Image size 250×250. Bone marrow aspirate smear. MGG-stained.
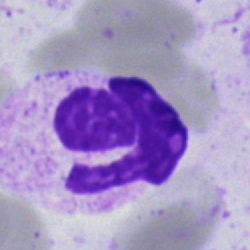 Specimen: bone marrow aspirate smear.
Classification: polymorphonuclear neutrophil.